Bone marrow aspirate smear · Pappenheim-stained · brightfield, 40× oil-immersion objective — 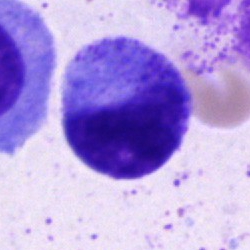{"cell_type": "promyelocyte", "lineage": "myeloid"}